250 by 250 pixels. Bone marrow smear:
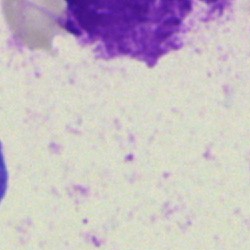Classification — artefact.